Bone marrow aspirate smear; 250 by 250 pixels:
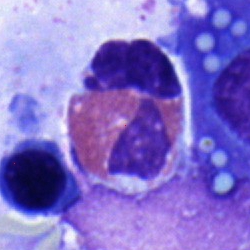
The cell shown is an eosinophil.